250×250; bone marrow aspirate smear: 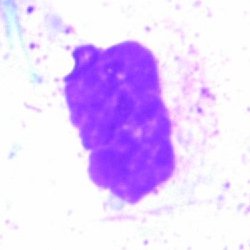

Classification: artifact.